Bone marrow aspirate smear: 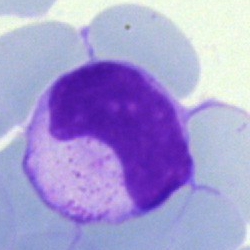
The morphological class is artefact.